Bone marrow aspirate smear.
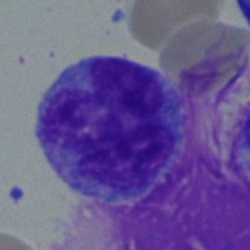
Morphological class = monocyte.